Bone marrow smear · Pappenheim-stained
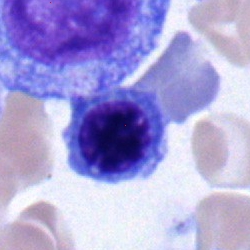
Specimen: bone marrow smear.
Cell type: normoblast.
Lineage: erythroid.